Bone marrow smear.
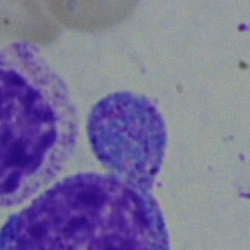

Cell type — artefact.